Bone marrow aspirate smear:
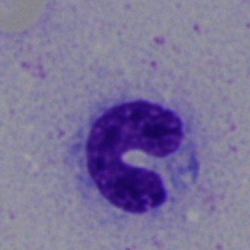 Q: Identify the cell.
A: This is a band-form neutrophil.